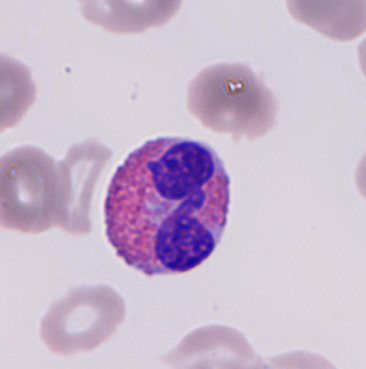
May Grünwald-Giemsa stain · CellaVision DM96 · peripheral blood smear.
Cell — eosinophil.